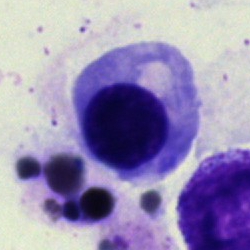A nucleated red cell on a bone marrow smear.